Bone marrow smear; 250×250 px
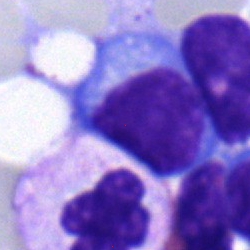
Q: Identify the cell.
A: Lymphocyte.